400×400 px; peripheral blood film — 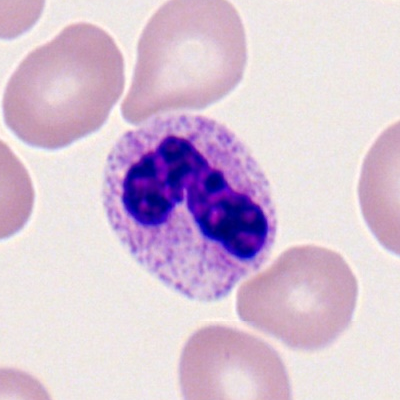
Showing a polymorphonuclear neutrophil.